Bone marrow aspirate smear.
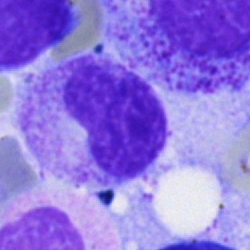Cell — metamyelocyte.